Bone marrow aspirate smear
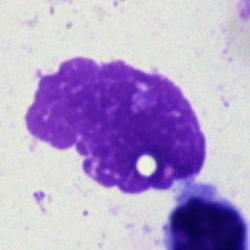
The cell shown is an artefact.